Bone marrow smear:
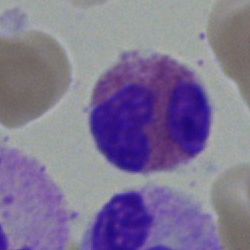 Eosinophil.